Bone marrow smear:
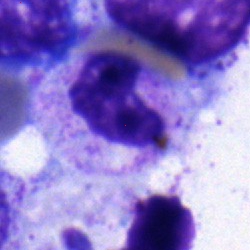

Cell at the center identified as a metamyelocyte.